Bone marrow smear · brightfield, 40× oil-immersion objective:
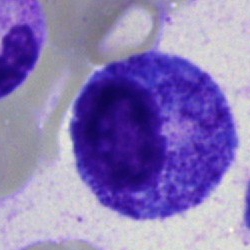
Showing a promyelocyte.